May-Grünwald-Giemsa/Pappenheim stain · cell of interest centered in the field · bone marrow smear: 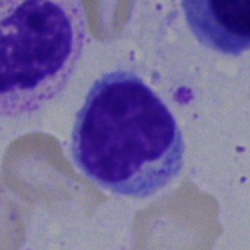
The morphological class is lymphocyte.